40× oil immersion · bone marrow aspirate smear: 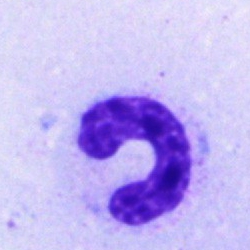
Q: What is shown here?
A: It is a neutrophil (band).